Bone marrow aspirate smear — 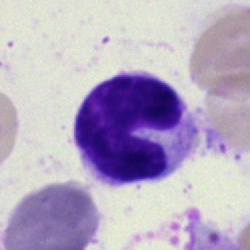
Stab cell.